Bone marrow aspirate smear:
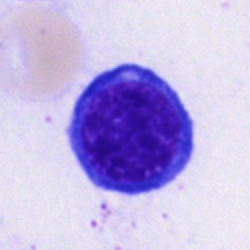Impression — nucleated red cell.